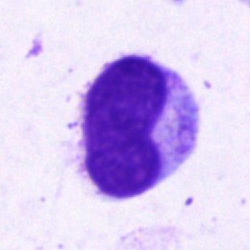
Morphology — metamyelocyte.